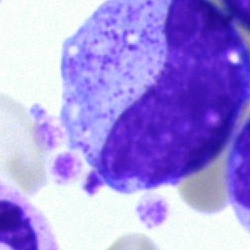
{"cell_type": "metamyelocyte"}